Bone marrow aspirate smear. Brightfield microscopy, 40× oil immersion: 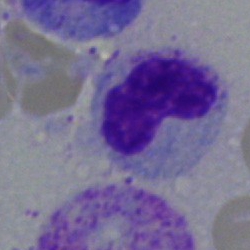
Q: What is shown here?
A: This is a stab cell.